Bone marrow aspirate smear · brightfield microscopy, 40× oil immersion — 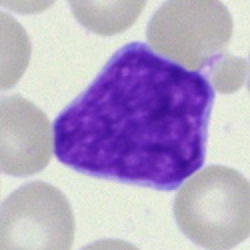The cell type is blast cell.